Bone marrow smear — 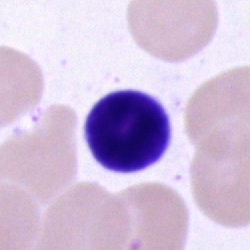Morphological class: lymphocyte.